Bone marrow aspirate smear.
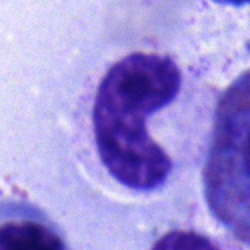Cell type — neutrophil (band).